Single-cell crop. Brightfield microscopy, 40× oil immersion. Bone marrow aspirate smear:
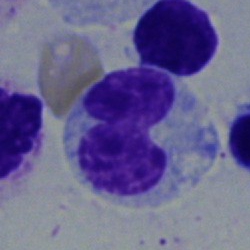Specimen: bone marrow smear.
Cell: neutrophil (band).